Peripheral blood smear
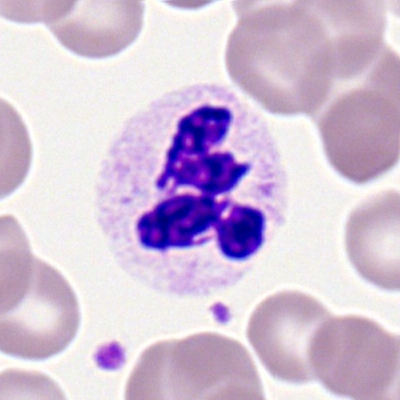
Q: Identify the cell.
A: A polymorphonuclear neutrophil.